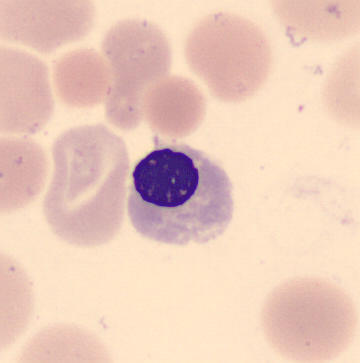

Preparation: Peripheral blood smear; image size 360×363; imaged on a CellaVision DM96 analyser.

Morphological class: nucleated red cell.